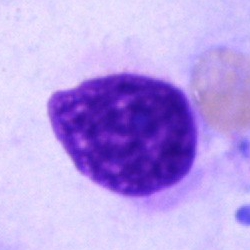 Specimen: bone marrow smear.
Morphological class: artifact.